Bone marrow smear. Cell of interest centered in the field
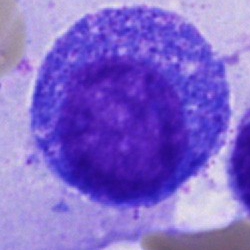
Impression → promyelocyte.